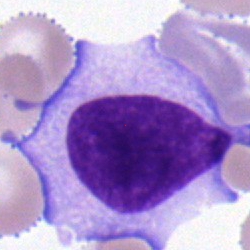

Bone marrow aspirate smear, cell at the center — lymphocyte.